250 by 250 pixels. Bone marrow smear. Brightfield microscopy, 40× oil immersion — 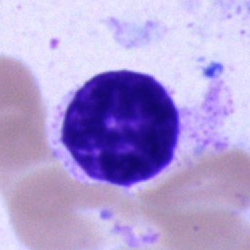 {"cell_type": "progranulocyte"}